Bone marrow aspirate smear · 40× oil immersion:
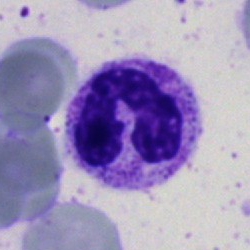
Specimen: bone marrow aspirate smear.
Classification: segmented neutrophil.
Lineage: myeloid.